40× objective, oil immersion; bone marrow aspirate smear.
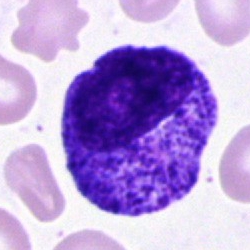
A promyelocyte.